Peripheral blood smear
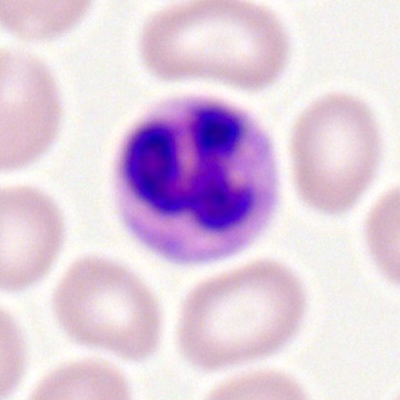 {"cell_type": "neutrophil (segmented)", "lineage": "myeloid"}